400×400; peripheral blood film; cropped around one cell:
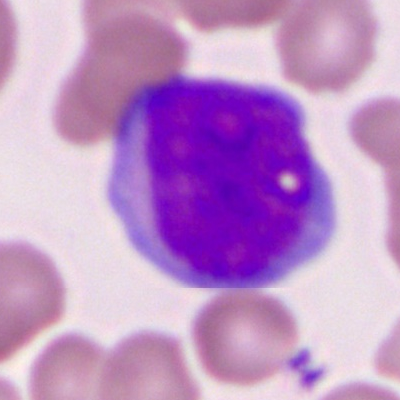
Morphological class = myeloid blast.